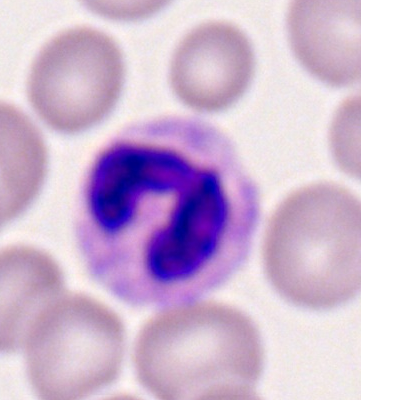
The cell type is neutrophil (segmented).